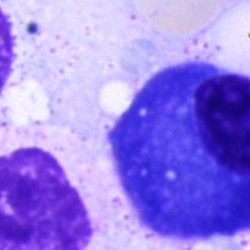

Specimen: bone marrow smear.
Morphological class: plasma cell.